Bone marrow aspirate smear.
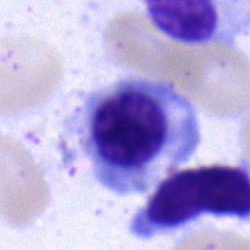The cell shown is an erythroblast.